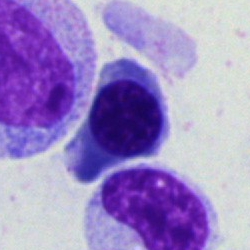
Q: Which cell type is shown here?
A: Nucleated red blood cell.